250×250 px. 40× oil immersion. Bone marrow smear: 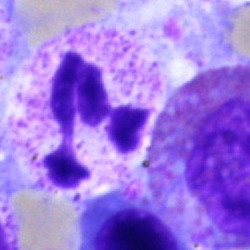
Morphological class = polymorphonuclear neutrophil.